Peripheral blood film; M8 digital microscope (Precipoint), 100× oil immersion: 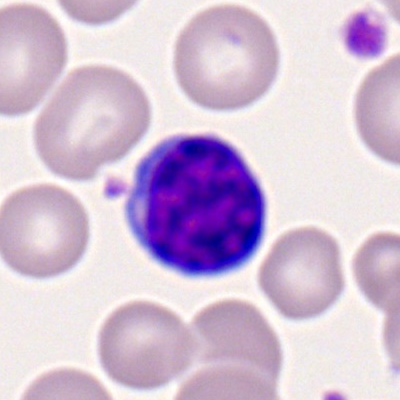 Typical lymphocyte.